Bone marrow aspirate smear · single-cell crop — 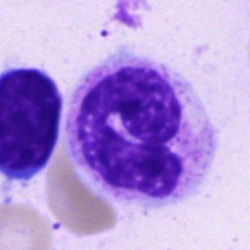Q: Identify the cell.
A: A band neutrophil.